Bone marrow aspirate smear — 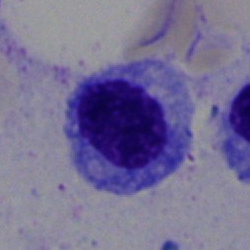

Q: What is the morphological classification of this cell?
A: It is a normoblast.